Bone marrow aspirate smear: 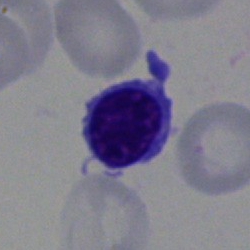

{"cell_type": "lymphocyte"}